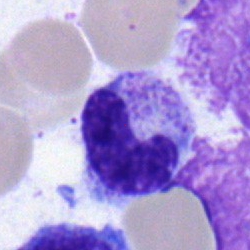

Q: What is the morphological classification of this cell?
A: It is a stab cell.